Peripheral blood smear
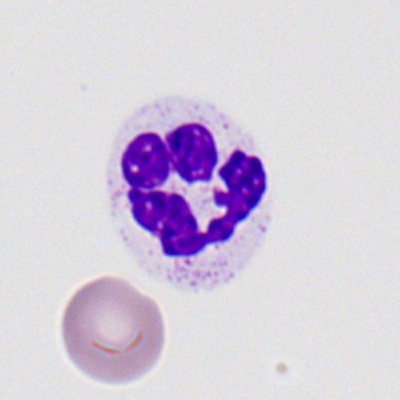

Q: What type of cell is this?
A: It is a neutrophil (segmented).